Bone marrow aspirate smear.
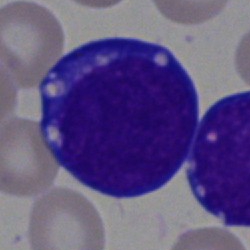

Specimen: bone marrow smear.
Morphological class: blast.